Bone marrow smear — 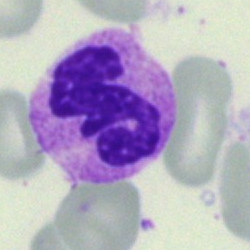 A segmented neutrophil.